Peripheral blood smear:
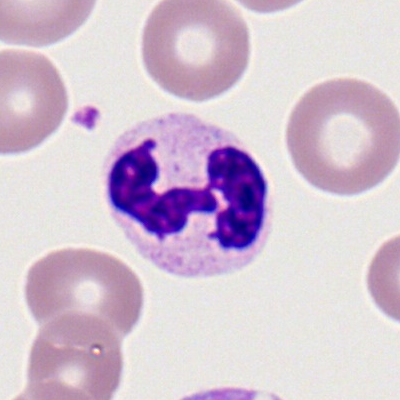 The cell type is neutrophil (segmented).